Bone marrow aspirate smear: 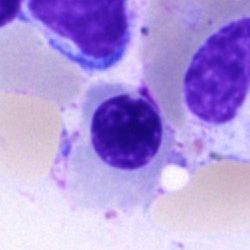Nucleated red blood cell.